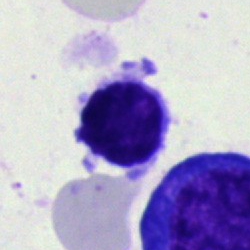 The morphological class is polymorphonuclear neutrophil.